Bone marrow aspirate smear
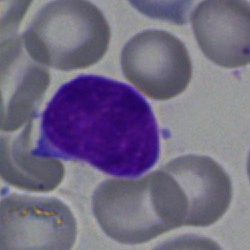
This is a lymphocyte.